Bone marrow smear. Brightfield, 40× oil-immersion objective.
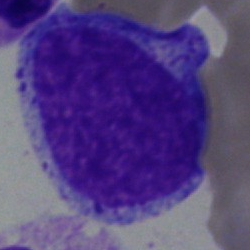
This is a promyelocyte.